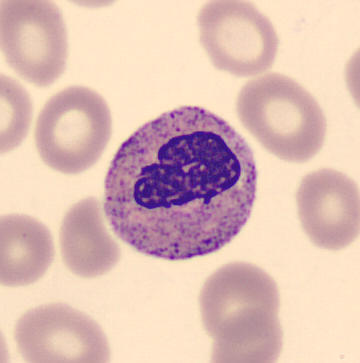

Image: May-Grünwald-Giemsa-stained; peripheral blood smear; 360×363 px.

The cell is stab cell.